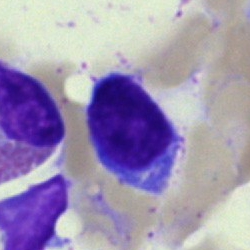

{"cell_type": "lymphocyte", "lineage": "lymphoid"}